Cropped around one cell · May-Grünwald-Giemsa stain · bone marrow aspirate smear — 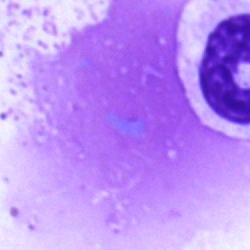
This is an artefact.